250×250. MGG-stained. Bone marrow smear: 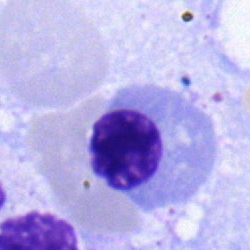

Q: What is the morphological classification of this cell?
A: A nucleated red blood cell.